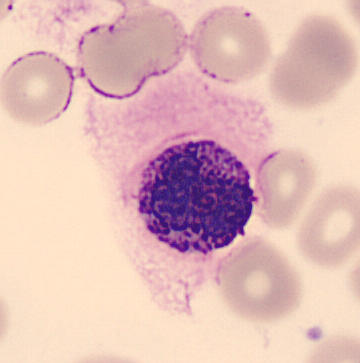 Cell at the center identified as a basophilic granulocyte.

Acquisition: Peripheral blood film.